Bone marrow aspirate smear: 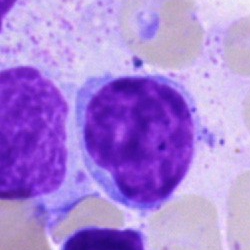
Classification: lymphocyte.